Peripheral blood smear
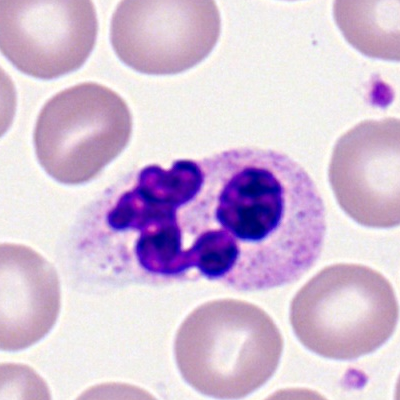

A segmented neutrophil.